Peripheral blood film · cropped around one cell: 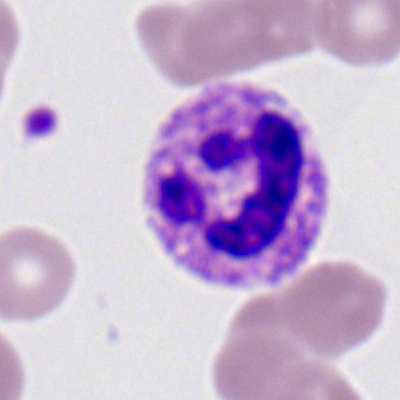Impression → polymorphonuclear neutrophil.